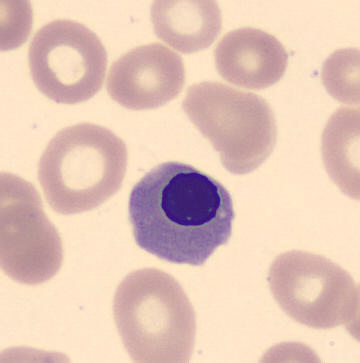 Morphological class = nucleated red blood cell.
Automated cell imaging (CellaVision DM96); peripheral blood smear.